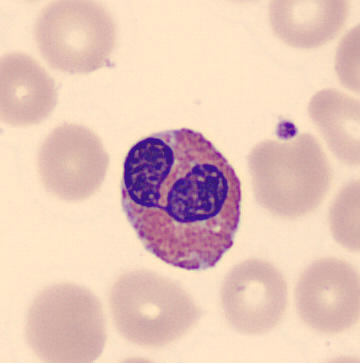

Cell = eosinophilic granulocyte.

Image: Cropped around one cell · peripheral blood smear.